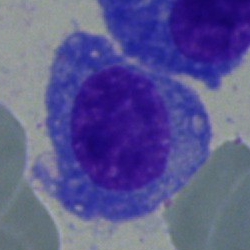Morphology consistent with a plasmacyte.